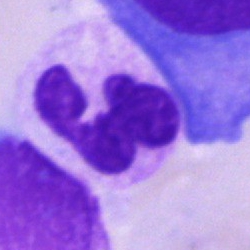

Classification = segmented neutrophil.